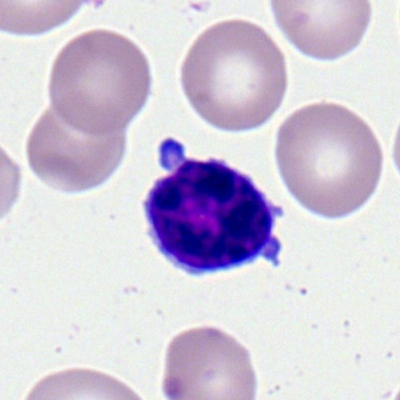{"cell_type": "typical lymphocyte"}